Bone marrow smear
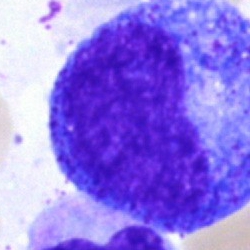 Morphological class — progranulocyte.